360 by 363 pixels; peripheral blood smear
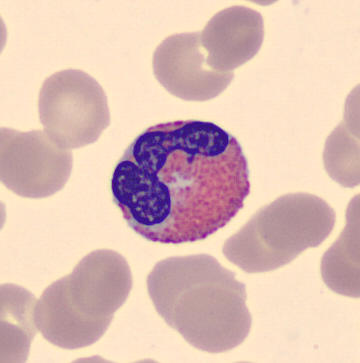Q: Identify the cell.
A: This is an eosinophilic granulocyte.